Bone marrow smear · field centered on one cell · brightfield, 40× oil-immersion objective
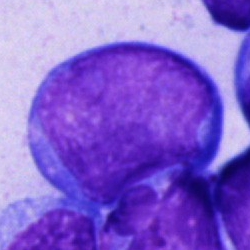
Cell type — blast cell.